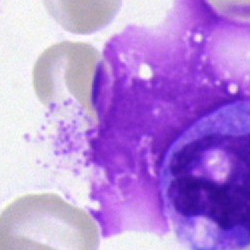 Specimen: bone marrow smear.
Morphological class: artefact.